250×250 px · cropped around one cell · bone marrow aspirate smear
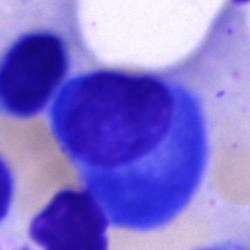
Specimen: bone marrow aspirate smear.
Morphological class: plasma cell.